Peripheral blood film — 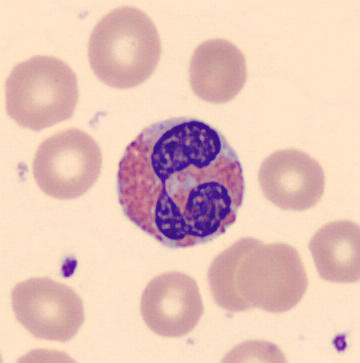

Q: Identify the cell.
A: Eosinophilic granulocyte.